MGG-stained. Bone marrow aspirate smear.
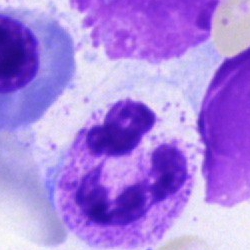 Q: Which cell type is shown here?
A: Neutrophil (segmented).